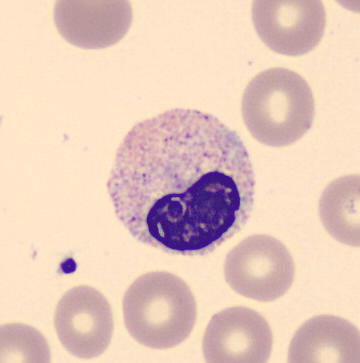Cell at the center identified as a band-form neutrophil. 360×363 px; peripheral blood smear.